Peripheral blood film
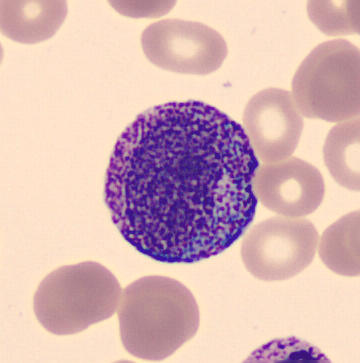 Impression → progranulocyte.